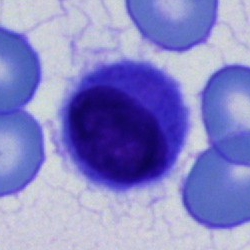 Q: Which cell type is shown here?
A: Hairy cell.